Bone marrow smear — 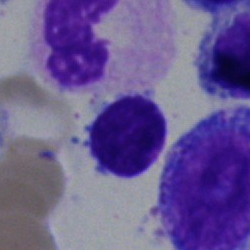Specimen: bone marrow smear.
Cell type: lymphocyte.